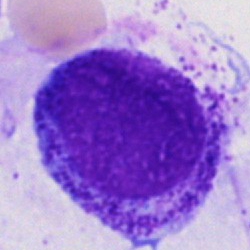
Q: What is shown here?
A: Progranulocyte.